Brightfield, 100× oil-immersion objective; peripheral blood film.
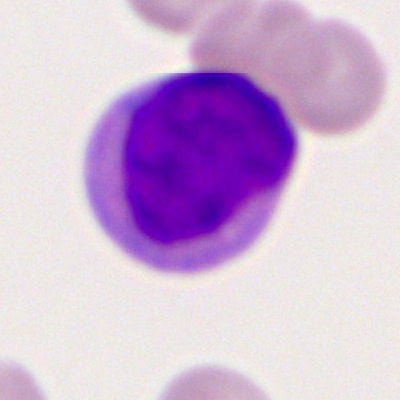 {"cell_type": "myeloblast", "lineage": "myeloid"}